Bone marrow smear; brightfield, 40× oil-immersion objective.
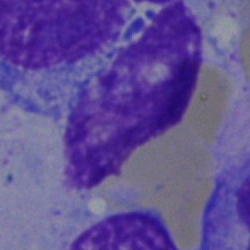

Specimen: bone marrow smear.
Classification: artifact.